Bone marrow smear
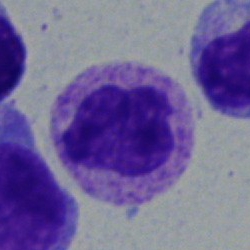 Impression → segmented neutrophil.